Bone marrow aspirate smear
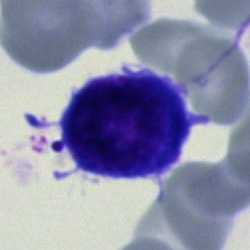 Specimen: bone marrow aspirate smear.
Cell type: lymphocyte.
Lineage: lymphoid.